Bone marrow aspirate smear: 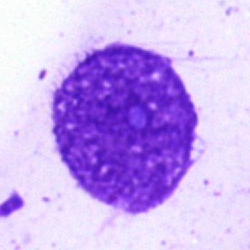

Q: What is shown here?
A: Artifact.